Bone marrow aspirate smear.
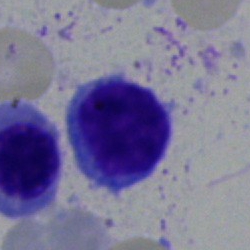
The cell type is lymphocyte.